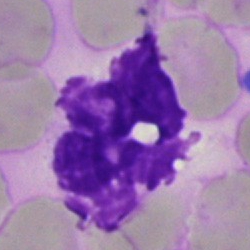
Showing an artefact.